Bone marrow aspirate smear · May-Grünwald-Giemsa stain — 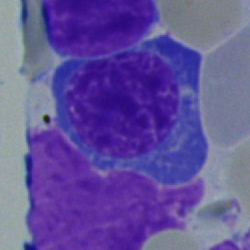Erythroblast.